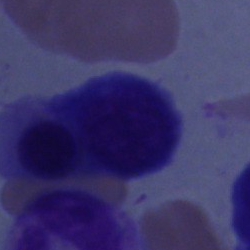
Specimen: bone marrow smear.
Cell type: artifact.